Bone marrow smear.
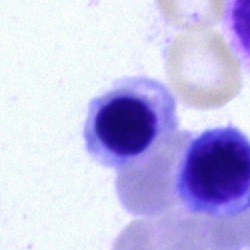Nucleated red cell.